Bone marrow smear.
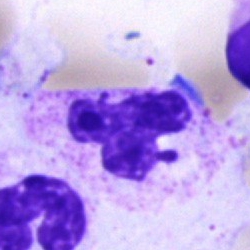Morphology → neutrophil (segmented).